Bone marrow aspirate smear: 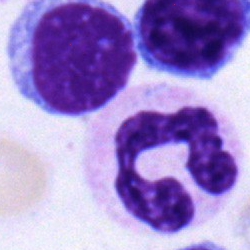
Specimen: bone marrow smear.
Cell type: polymorphonuclear neutrophil.